250×250 px · bone marrow aspirate smear
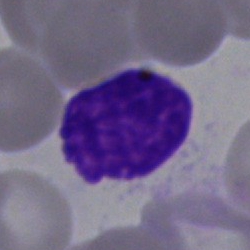
Q: What is shown here?
A: An artifact.